Cell of interest centered in the field; bone marrow aspirate smear
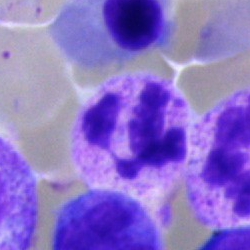
Morphology → neutrophil (segmented).